250 by 250 pixels · 40× oil immersion · bone marrow smear:
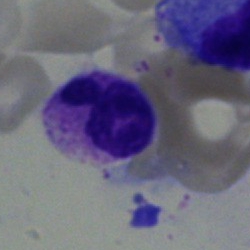
Specimen: bone marrow aspirate smear.
Morphological class: segmented neutrophil.
Lineage: myeloid.